Peripheral blood film.
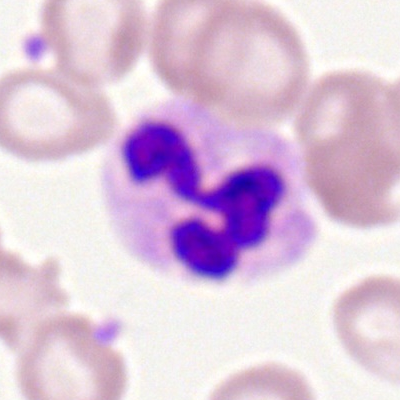Morphology — neutrophil (segmented).